Bone marrow smear
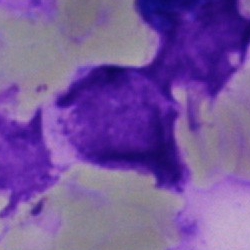

The cell shown is an artefact.